Bone marrow smear: 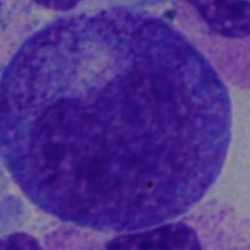 Q: Identify the cell.
A: This is a progranulocyte.